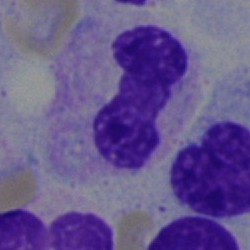 Specimen: bone marrow smear.
Cell: band-form neutrophil.
Lineage: myeloid.